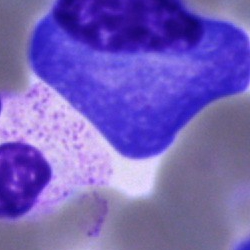

Q: What type of cell is this?
A: This is a plasmacyte.